Bone marrow aspirate smear; 250×250 px: 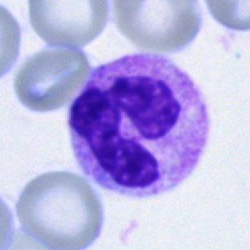

Morphology consistent with a neutrophil (segmented).